Bone marrow aspirate smear · cell of interest centered in the field
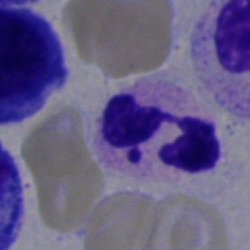

Cell type = segmented neutrophil.